Bone marrow aspirate smear · brightfield microscopy, 40× oil immersion — 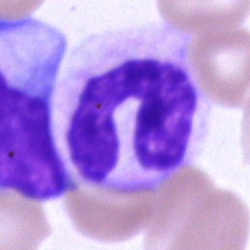 Specimen: bone marrow smear.
Morphological class: neutrophil (band).
Lineage: myeloid.